Bone marrow aspirate smear
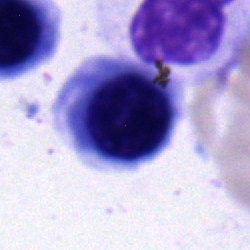 This is a nucleated red blood cell.